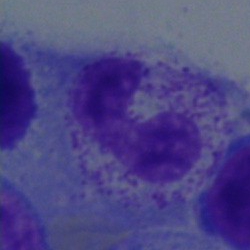

The cell shown is a band-form neutrophil.